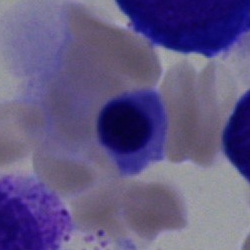

Showing a normoblast.